Bone marrow smear — 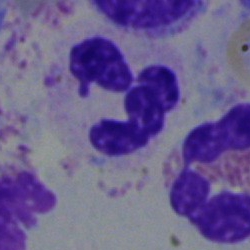Classification — segmented neutrophil.